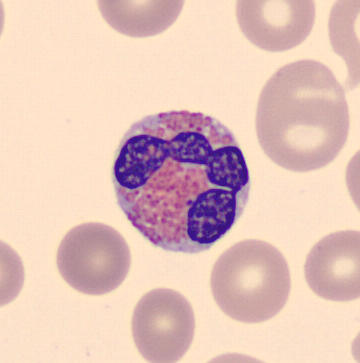
Peripheral blood film. Cell type = eosinophil.